250×250. Bone marrow aspirate smear. MGG-stained:
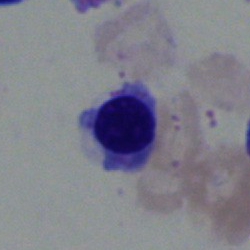
Nucleated red cell.